Bone marrow smear.
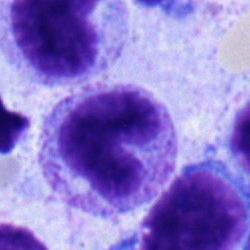Morphology consistent with a band neutrophil.